Bone marrow aspirate smear — 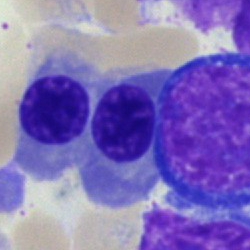Cell at the center identified as a normoblast.